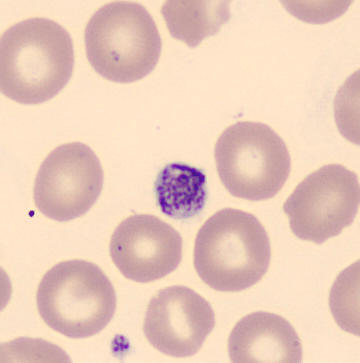 Specimen: peripheral blood smear.
Morphological class: platelet (thrombocyte).